May-Grünwald-Giemsa stain · bone marrow smear — 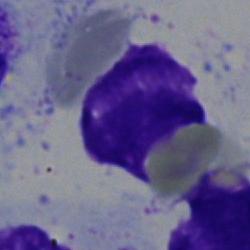

Cell = artefact.